250×250 · bone marrow smear
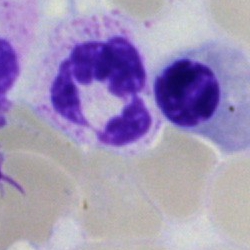{"cell_type": "polymorphonuclear neutrophil"}